Image size 400×400. Peripheral blood smear. Cell of interest centered in the field:
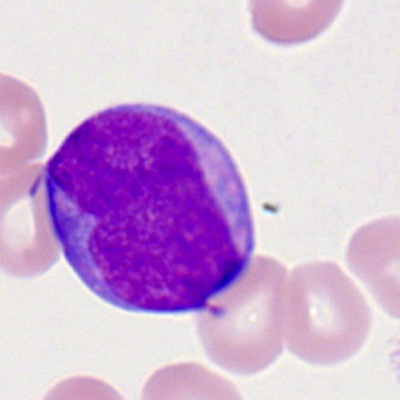 Cell at the center identified as a myeloid blast.